Bone marrow smear — 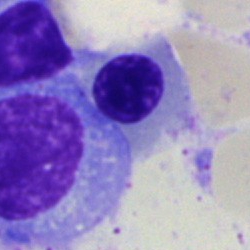 Impression → erythroblast.